Bone marrow smear
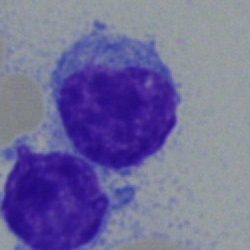
Q: Identify the cell.
A: Lymphocyte.